Bone marrow smear:
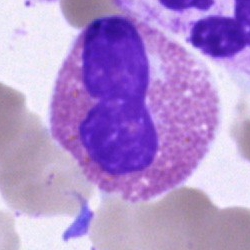
The cell shown is an eosinophil.